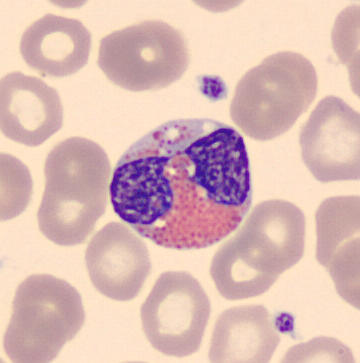

Cell = eosinophilic granulocyte.